Bone marrow smear: 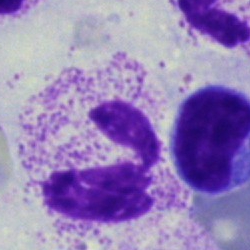 The classification is segmented neutrophil.